Bone marrow smear.
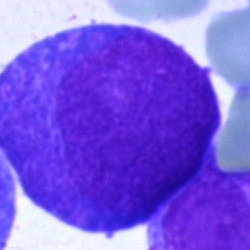 Morphological class — blast.